Image size 250×250 · bone marrow smear:
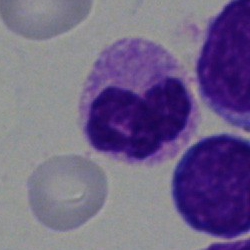Morphology consistent with a polymorphonuclear neutrophil.